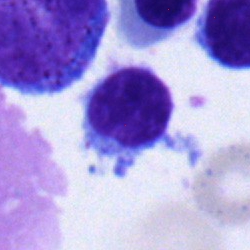
The classification is lymphocyte.